Bone marrow aspirate smear.
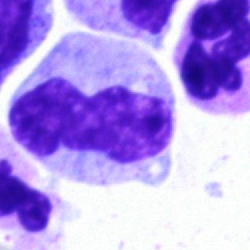 The cell type is monocyte.